Bone marrow aspirate smear; field centered on one cell
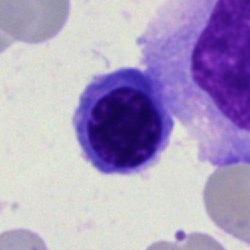This is a nucleated red blood cell.